Bone marrow aspirate smear — 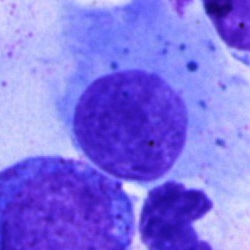 Artifact.